Cell of interest centered in the field · bone marrow smear:
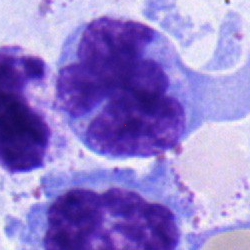
Specimen: bone marrow aspirate smear.
Morphological class: monocyte.
Lineage: myeloid.